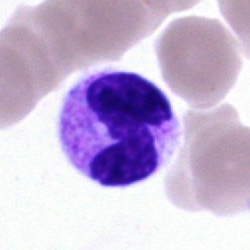
Cell at the center identified as a segmented neutrophil.